Bone marrow smear.
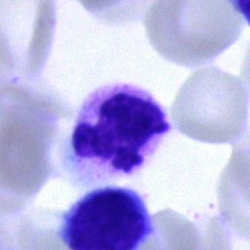 Specimen: bone marrow smear.
Cell type: segmented neutrophil.